Bone marrow smear:
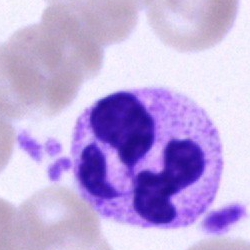

The cell type is neutrophil (segmented).